Bone marrow smear:
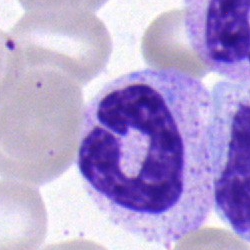

{"cell_type": "band-form neutrophil"}